May-Grünwald-Giemsa stain. Bone marrow smear
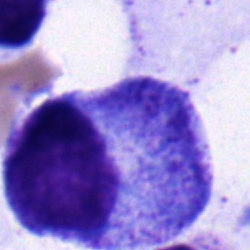A promyelocyte.